Bone marrow smear
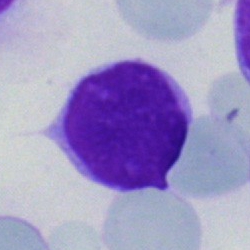

Specimen: bone marrow aspirate smear.
Cell type: blast cell.